Peripheral blood smear — 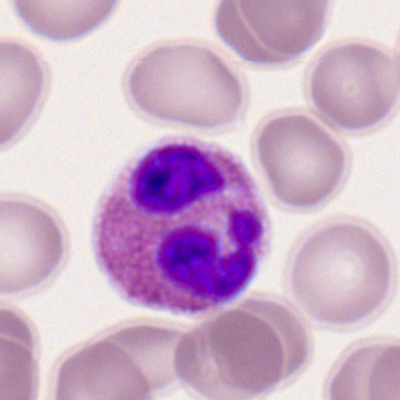 This is an eosinophilic granulocyte.